Peripheral blood film.
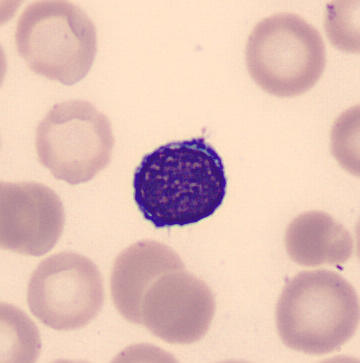

Q: What is this?
A: This is a lymphocyte.